Bone marrow aspirate smear
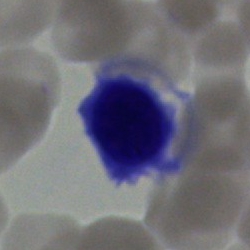Classification — nucleated red cell.